Cropped around one cell · bone marrow smear — 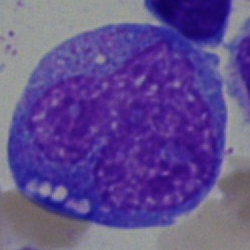

The classification is progranulocyte.